Bone marrow smear · brightfield, 40× oil-immersion objective — 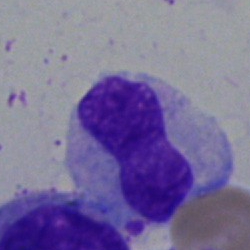Morphology — metamyelocyte.